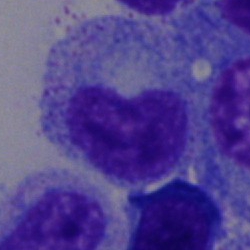{"cell_type": "metamyelocyte"}